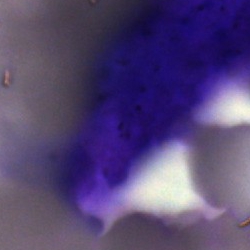

Specimen: bone marrow smear.
Classification: artifact.